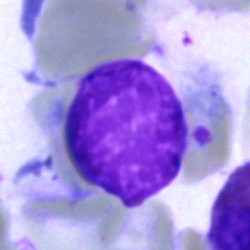 Single-cell crop from a bone marrow smear: artifact.